Bone marrow aspirate smear: 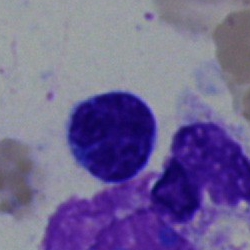
{"cell_type": "lymphocyte", "lineage": "lymphoid"}